Bone marrow aspirate smear; MGG-stained — 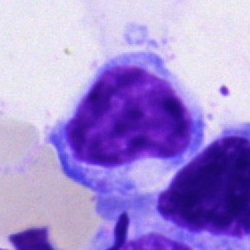
Q: What cell is this?
A: Lymphocyte.